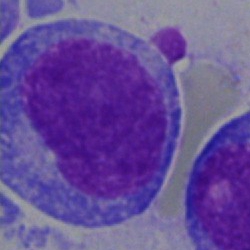 Impression — blast cell.